Bone marrow smear: 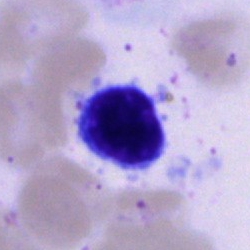
The cell is lymphocyte.